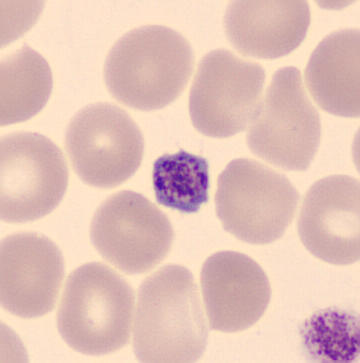Peripheral blood smear showing a platelet (thrombocyte).